Bone marrow smear
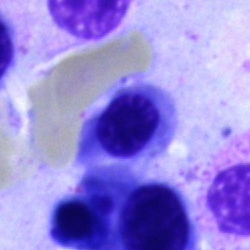

Showing an erythroblast.